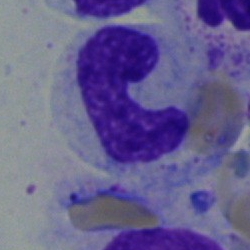 The cell shown is a band-form neutrophil.